Bone marrow smear · brightfield microscopy, 40× oil immersion:
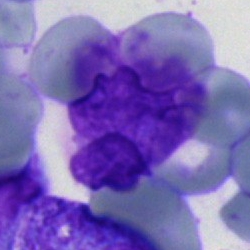

Specimen: bone marrow smear.
Cell type: artifact.